Bone marrow aspirate smear
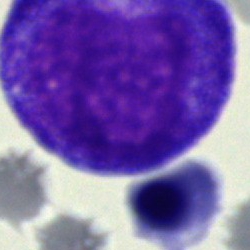 Q: What is the morphological classification of this cell?
A: It is a promyelocyte.